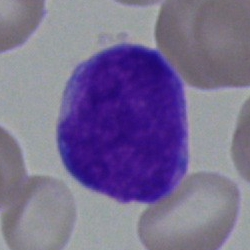
Q: Which cell type is shown here?
A: It is a blast cell.